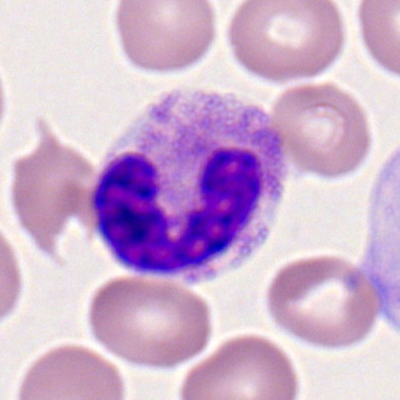 The cell type is segmented neutrophil.